Bone marrow smear · field centered on one cell · 250×250.
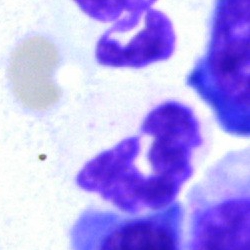 Neutrophil (segmented).